Bone marrow smear.
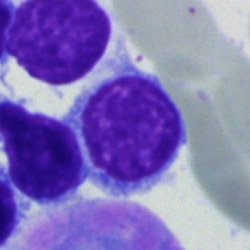{"cell_type": "lymphocyte", "lineage": "lymphoid"}